Bone marrow smear
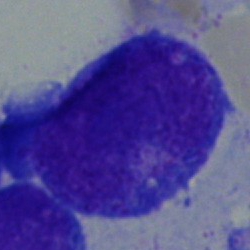

The cell shown is a progranulocyte.